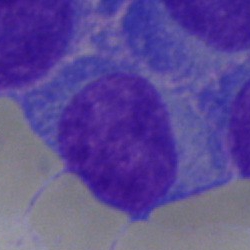 Impression → plasmacyte.